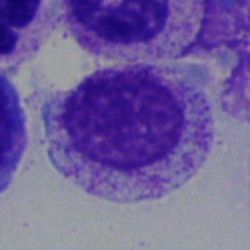
Cell: myelocyte.